Pappenheim-stained. Bone marrow aspirate smear — 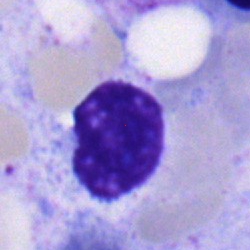
Showing a lymphocyte.